Bone marrow aspirate smear; 250 by 250 pixels; May-Grünwald-Giemsa/Pappenheim stain:
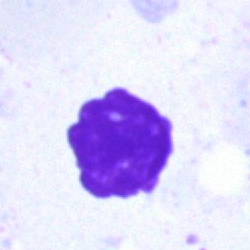
Cell at the center identified as an artifact.